Bone marrow aspirate smear. MGG-stained. 40× objective, oil immersion — 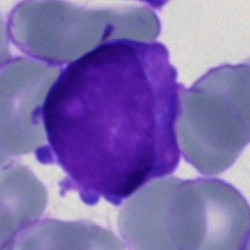

Q: Which cell type is shown here?
A: This is a blast.